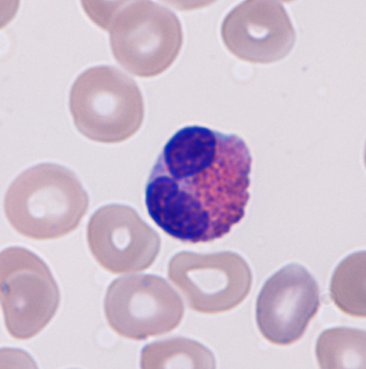Showing an eosinophilic granulocyte. Image: Peripheral blood smear.